Brightfield microscopy, 40× oil immersion; bone marrow aspirate smear; 250×250 px: 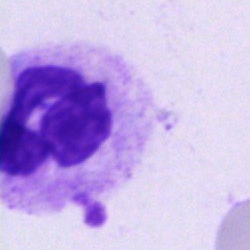
The morphological class is neutrophil (segmented).